Peripheral blood film:
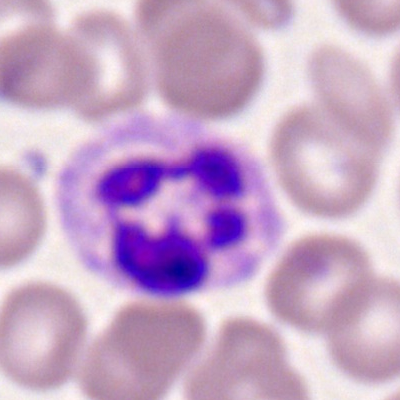

Cell at the center identified as a neutrophil (segmented).